Bone marrow aspirate smear; brightfield microscopy, 40× oil immersion:
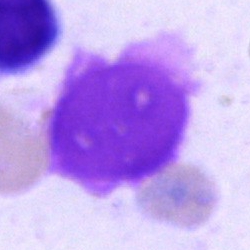Morphology consistent with an artefact.